250×250 · bone marrow aspirate smear · 40× objective, oil immersion
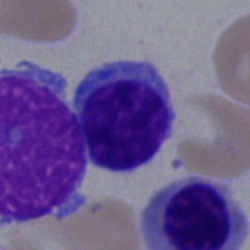The cell type is lymphocyte.